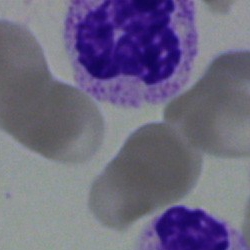

Q: Identify the cell.
A: A segmented neutrophil.